May-Grünwald-Giemsa stain; bone marrow aspirate smear — 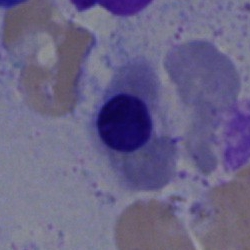 Cell at the center identified as a normoblast.